Bone marrow smear.
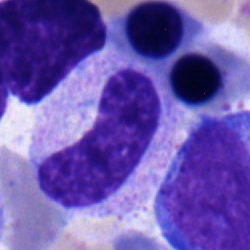
The cell is neutrophil (band).